Bone marrow smear · May-Grünwald-Giemsa/Pappenheim stain:
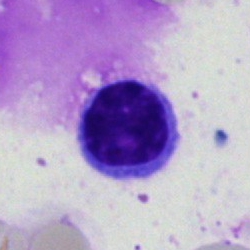

Lymphocyte.